Bone marrow aspirate smear: 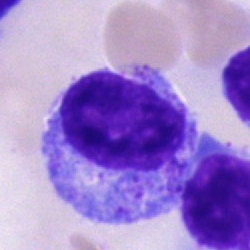 Q: What is the morphological classification of this cell?
A: It is a progranulocyte.